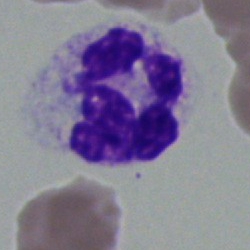Q: Identify the cell.
A: It is a neutrophil (segmented).